Bone marrow aspirate smear. Pappenheim-stained: 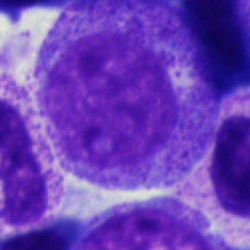
The cell shown is a progranulocyte.